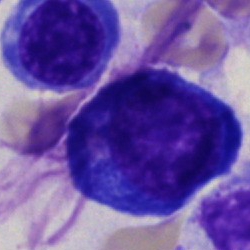

Bone marrow smear showing a pronormoblast.